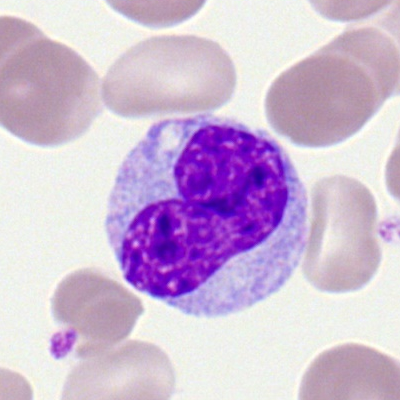
Morphology consistent with a monocyte.